Bone marrow aspirate smear.
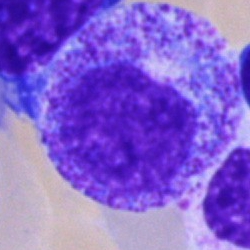

This is a progranulocyte.